MGG-stained. Bone marrow smear
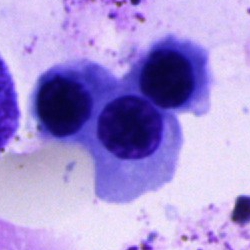 Specimen: bone marrow smear.
Morphological class: normoblast.